Bone marrow smear.
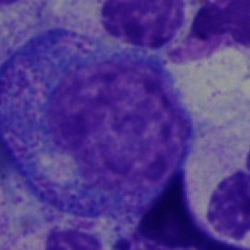 Classification: progranulocyte.